Bone marrow smear:
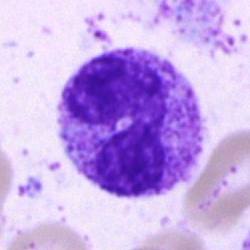Morphology → polymorphonuclear neutrophil.